Bone marrow smear:
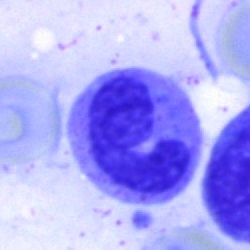 Q: Which cell type is shown here?
A: A segmented neutrophil.